Bone marrow aspirate smear
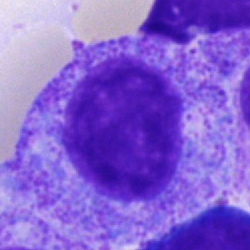 Morphology — progranulocyte.